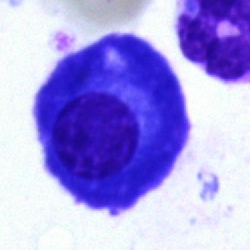 Morphological class — plasmacyte.